Bone marrow smear. 40× objective, oil immersion:
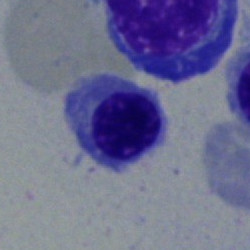

Specimen: bone marrow smear.
Morphological class: normoblast.